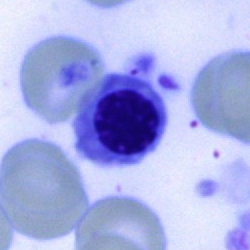 Morphological class: nucleated red cell.